Peripheral blood smear
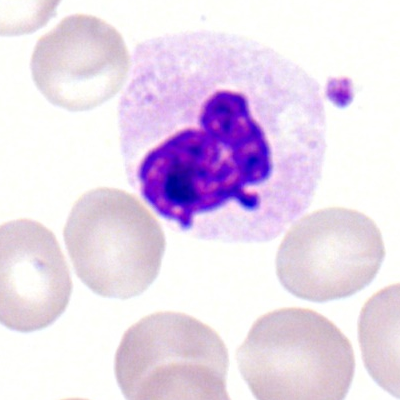 {"cell_type": "neutrophil (segmented)", "lineage": "myeloid"}